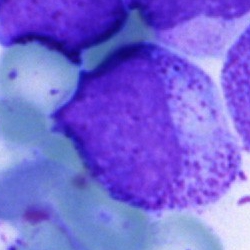

Myelocyte.